Bone marrow smear
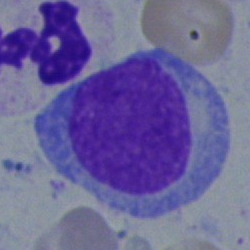

Specimen: bone marrow aspirate smear.
Morphological class: blast.